Bone marrow smear; cropped around one cell; image size 250×250:
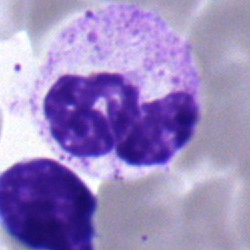Q: Which cell type is shown here?
A: This is a polymorphonuclear neutrophil.